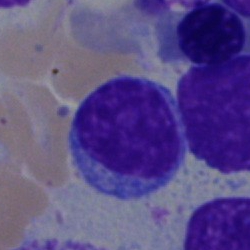Impression → lymphocyte.